Bone marrow aspirate smear; brightfield microscopy, 40× oil immersion:
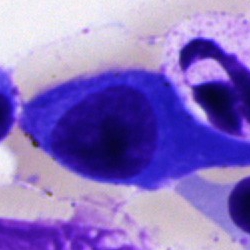The cell is plasma cell.